Bone marrow smear — 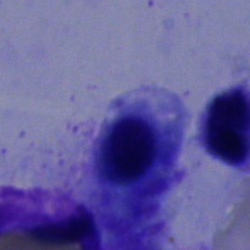
This is a normoblast.